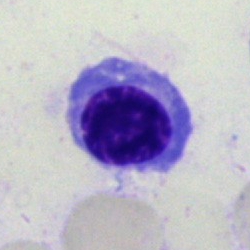Specimen: bone marrow smear.
Morphological class: normoblast.